Bone marrow aspirate smear
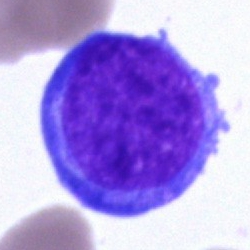

Cell type: blast cell.